Bone marrow aspirate smear:
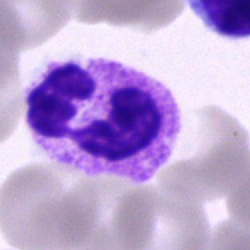 The cell shown is a polymorphonuclear neutrophil.